MGG-stained. Bone marrow aspirate smear: 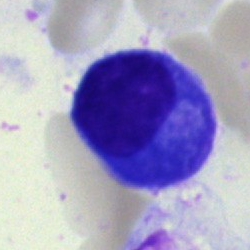{"cell_type": "plasmacyte", "lineage": "lymphoid"}